Bone marrow smear:
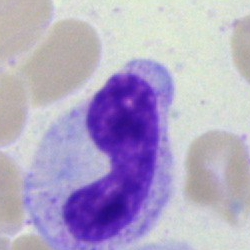

Classification — stab cell.